Bone marrow aspirate smear; May-Grünwald-Giemsa/Pappenheim stain:
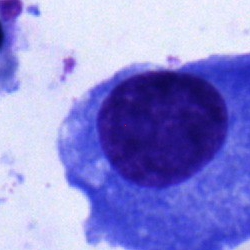 Q: Identify the cell.
A: This is a plasma cell.